Bone marrow smear
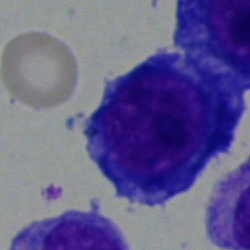
Morphology — pronormoblast.